Peripheral blood film.
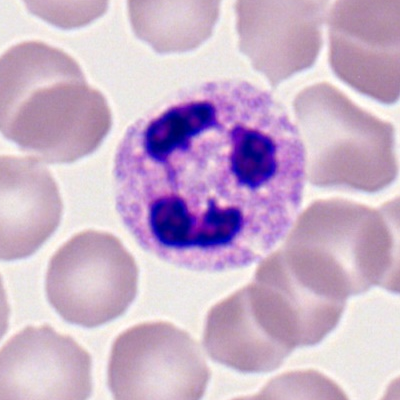
Morphology — segmented neutrophil.